Bone marrow aspirate smear. Brightfield, 40× oil-immersion objective.
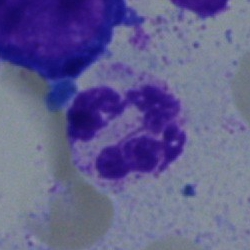

Specimen: bone marrow smear.
Cell type: segmented neutrophil.
Lineage: myeloid.